Bone marrow smear: 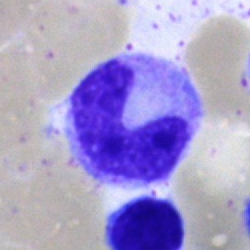
Classification = neutrophil (band).